Bone marrow smear; MGG-stained — 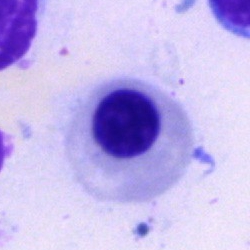
This is a normoblast.